Bone marrow aspirate smear — 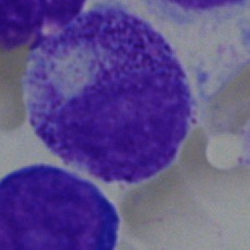
{"cell_type": "myelocyte", "lineage": "myeloid"}